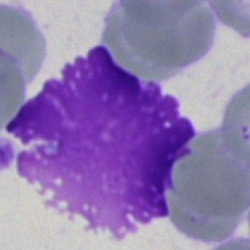 Q: What is shown here?
A: It is an artifact.